Bone marrow aspirate smear; 40× oil immersion: 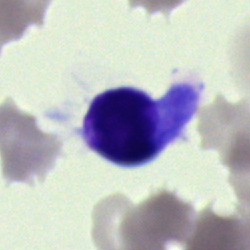
Q: What is shown here?
A: It is an artefact.